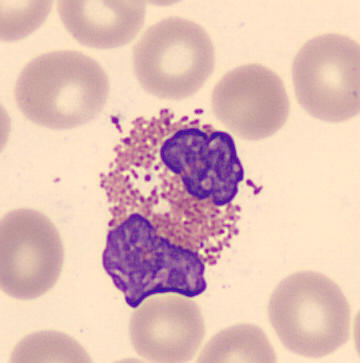 An eosinophil.